Peripheral blood film; 400 by 400 pixels: 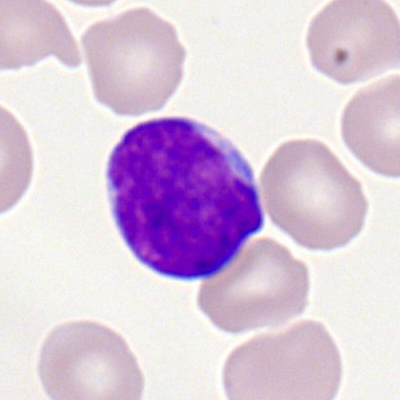 Showing a myeloid blast.